Bone marrow smear.
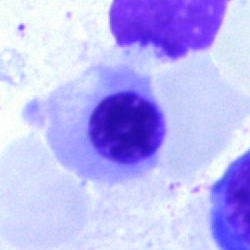Specimen: bone marrow smear.
Morphological class: normoblast.